May-Grünwald-Giemsa stain; bone marrow aspirate smear:
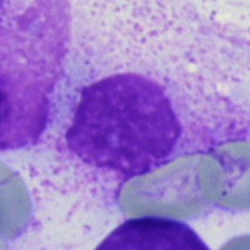

Q: What is shown here?
A: It is an artifact.